Bone marrow smear · single-cell crop · 250×250.
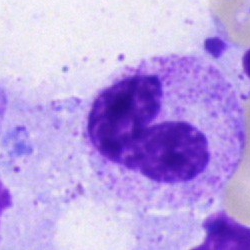 The classification is stab cell.